40× oil immersion · bone marrow smear: 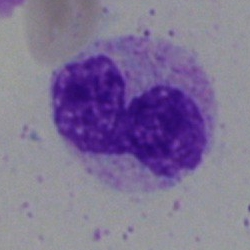Specimen: bone marrow aspirate smear.
Morphological class: polymorphonuclear neutrophil.
Lineage: myeloid.